250×250; bone marrow aspirate smear
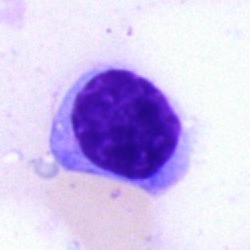Morphology — lymphocyte.